Peripheral blood film.
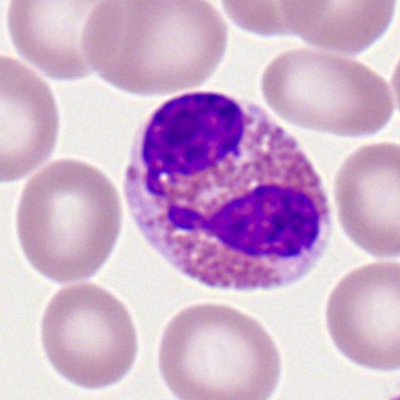
Morphology — eosinophilic granulocyte.